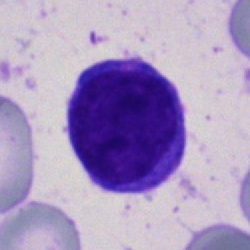

Q: What cell is this?
A: This is a blast cell.